May-Grünwald-Giemsa/Pappenheim stain · bone marrow smear:
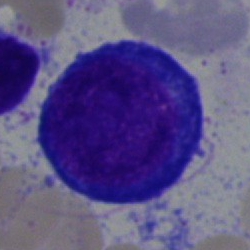

Q: Which cell type is shown here?
A: Nucleated red blood cell.